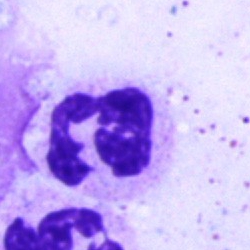Bone marrow smear showing a neutrophil (segmented).